Image size 250×250; bone marrow aspirate smear.
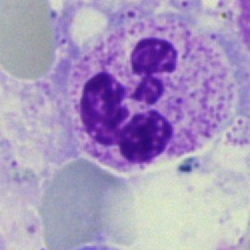 The classification is polymorphonuclear neutrophil.